Bone marrow smear. 250×250 px — 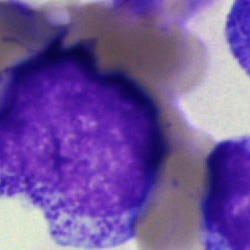

Morphological class: promyelocyte.